Bone marrow smear.
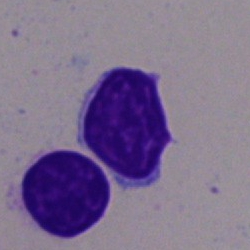
The cell type is lymphocyte.